Bone marrow aspirate smear · brightfield microscopy, 40× oil immersion · May-Grünwald-Giemsa/Pappenheim stain — 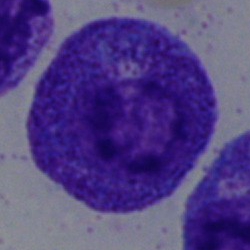 This is a promyelocyte.